May-Grünwald-Giemsa/Pappenheim stain. Bone marrow smear. Cell of interest centered in the field.
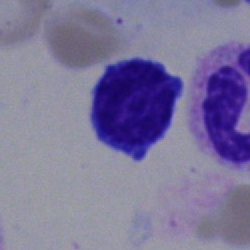Cell — lymphocyte.